Bone marrow aspirate smear.
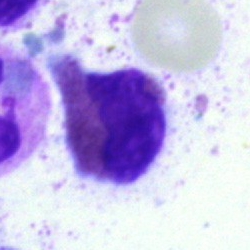 Q: Identify the cell.
A: Eosinophilic granulocyte.